Bone marrow aspirate smear — 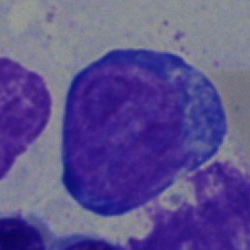 Q: What is shown here?
A: Erythroblast.